Bone marrow aspirate smear · Pappenheim-stained:
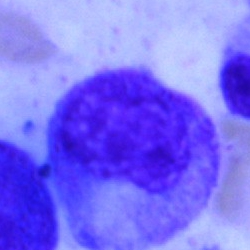Morphology → metamyelocyte.